Pappenheim-stained; bone marrow smear — 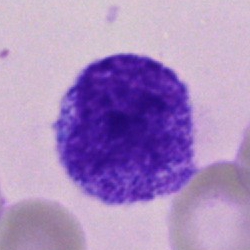
Morphology — myelocyte.